250×250 px; bone marrow aspirate smear:
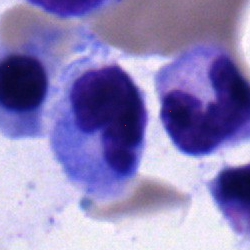

Morphological class — promyelocyte.